Bone marrow aspirate smear:
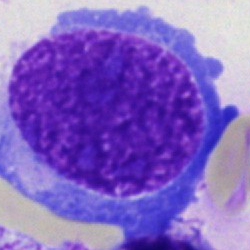

Q: Which cell type is shown here?
A: This is a normoblast.